Bone marrow smear.
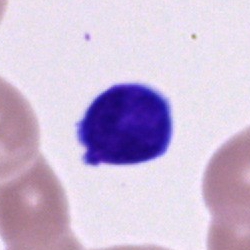
Q: Which cell type is shown here?
A: Lymphocyte.